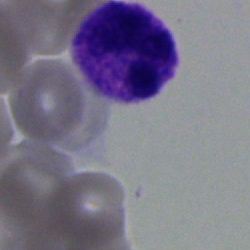 Cell type — polymorphonuclear neutrophil.